Bone marrow smear. Image size 250×250. Brightfield microscopy, 40× oil immersion: 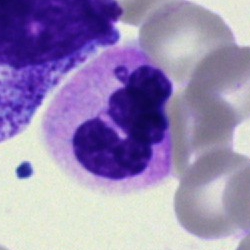
The morphological class is segmented neutrophil.